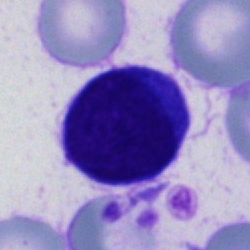

Showing an unidentifiable cell.